Romanowsky-stained. Peripheral blood smear. Cell of interest centered in the field: 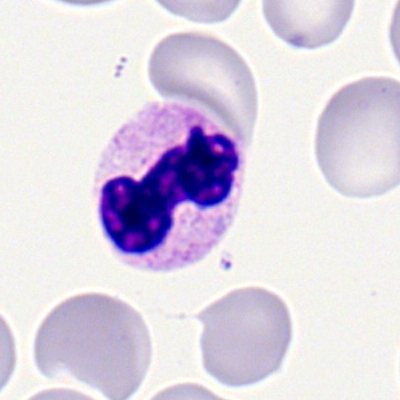 Q: What type of cell is this?
A: A segmented neutrophil.